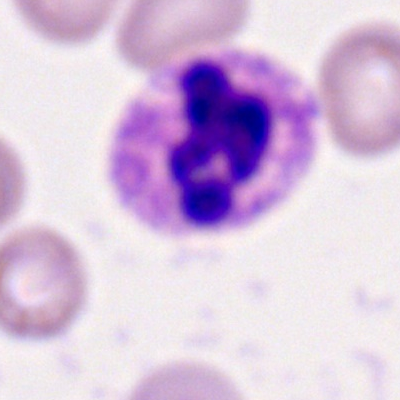
Single-cell crop from a peripheral blood smear: neutrophil (segmented).